Bone marrow smear
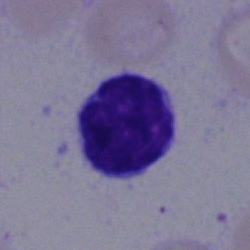
Showing a lymphocyte.